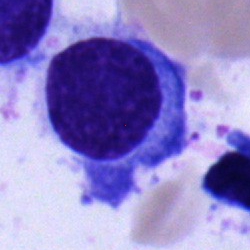 Cell = plasmacyte.